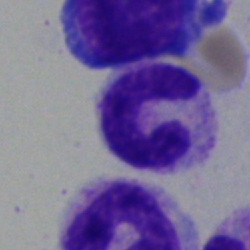

The cell shown is a neutrophil (segmented).